Bone marrow aspirate smear · cropped around one cell · 250×250: 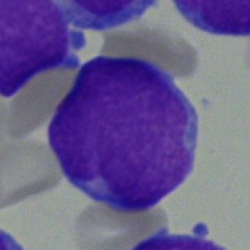 The cell shown is a blast.